May-Grünwald-Giemsa stain; bone marrow aspirate smear.
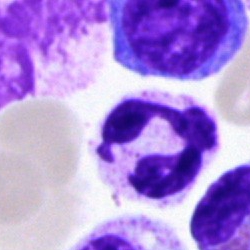Q: What is the morphological classification of this cell?
A: Neutrophil (segmented).